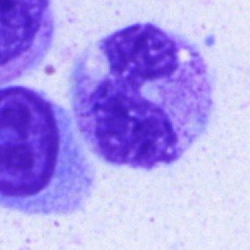

Q: What is shown here?
A: Polymorphonuclear neutrophil.